Bone marrow smear · 40× oil immersion:
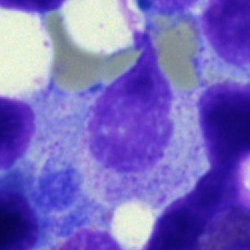
Morphological class = myelocyte.